Bone marrow aspirate smear: 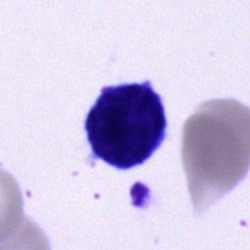 Lymphocyte.